Peripheral blood film:
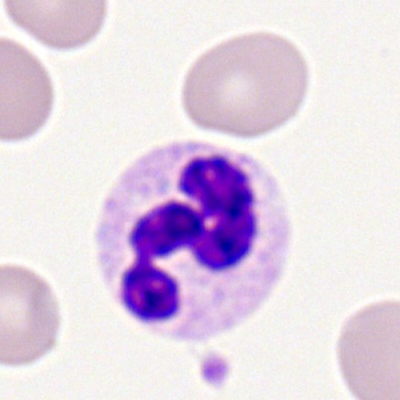
Classification — segmented neutrophil.